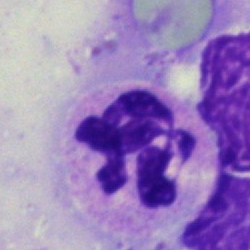

This is a neutrophil (segmented).